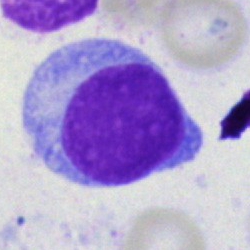 {"cell_type": "blast cell"}